Bone marrow smear.
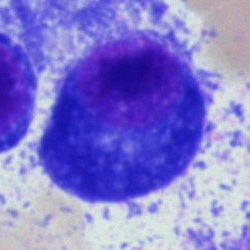

Morphology → plasmacyte.